Bone marrow smear — 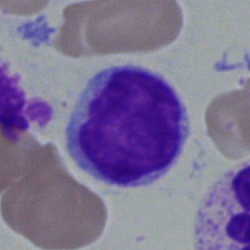Q: What is shown here?
A: A lymphocyte.